Image size 360×363; peripheral blood film
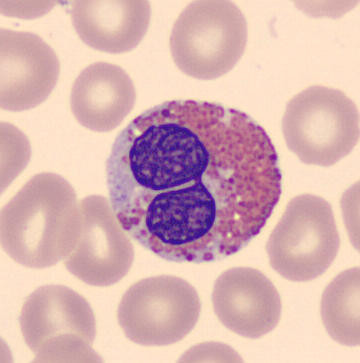 Q: What is the morphological classification of this cell?
A: It is an eosinophilic granulocyte.